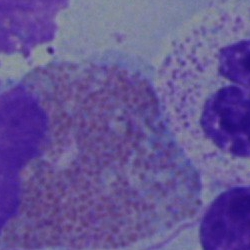
Morphology — eosinophilic granulocyte.